Peripheral blood smear.
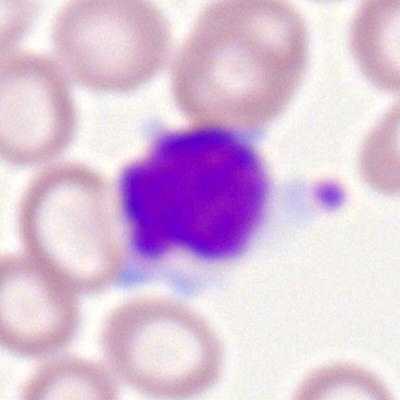 Showing a typical lymphocyte.